May-Grünwald-Giemsa/Pappenheim stain; single-cell crop; bone marrow smear: 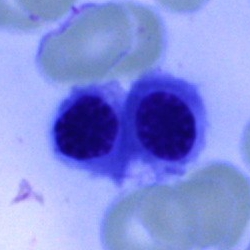

A normoblast.